Bone marrow smear
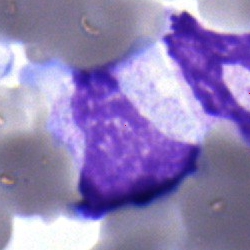
Q: What is shown here?
A: This is a myelocyte.